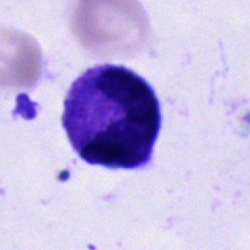This is a band neutrophil.